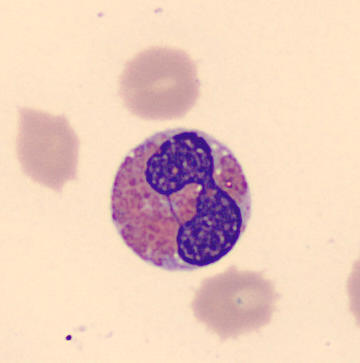Showing an eosinophilic granulocyte.